May-Grünwald-Giemsa stain; bone marrow smear — 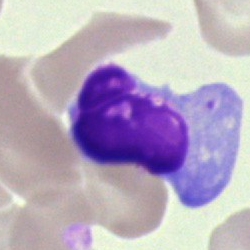 Morphology consistent with an artefact.